Bone marrow aspirate smear.
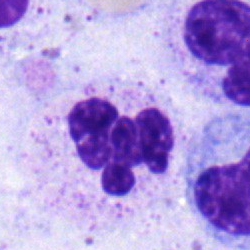 Cell at the center identified as a segmented neutrophil.